Peripheral blood smear · Romanowsky-stained:
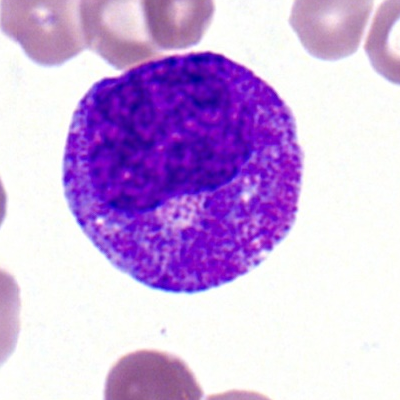
Morphological class = myelocyte.